Peripheral blood smear; Romanowsky-stained.
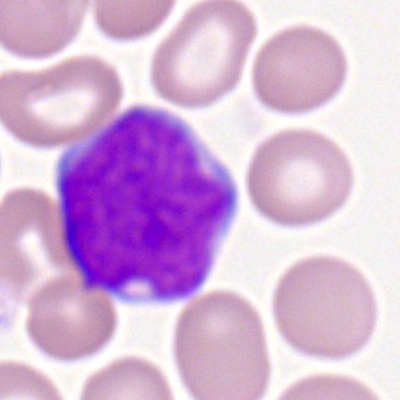

Morphology consistent with a myeloid blast.